Bone marrow smear; 40× oil immersion:
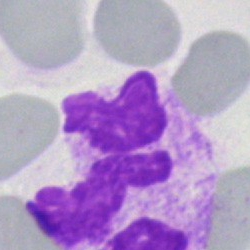
Morphology → neutrophil (segmented).